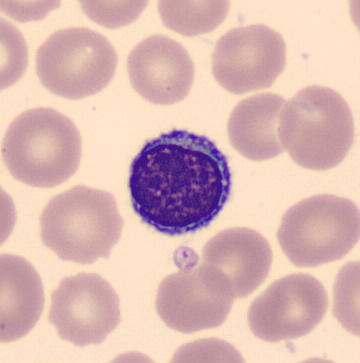Specimen: peripheral blood smear.
Cell type: lymphocyte.